Bone marrow aspirate smear.
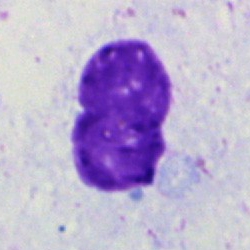 Specimen: bone marrow aspirate smear.
Cell type: artifact.